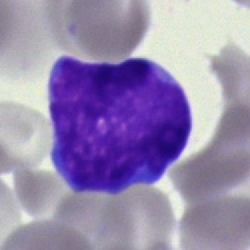 Bone marrow aspirate smear, cell at the center — blast cell.